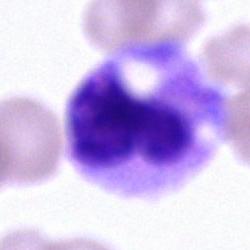

{"cell_type": "unidentifiable cell"}